Bone marrow smear
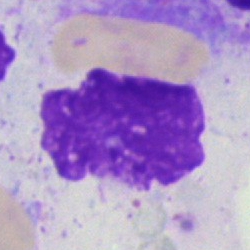
Q: What is shown here?
A: Artifact.